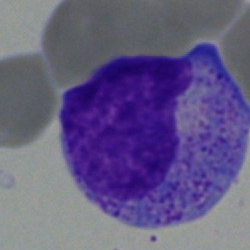Bone marrow smear showing a promyelocyte.